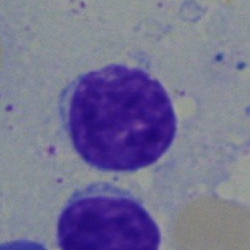

Morphology → lymphocyte.